Brightfield, 40× oil-immersion objective · bone marrow smear — 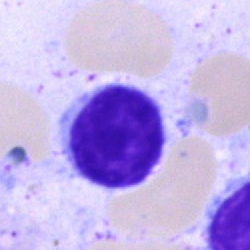 Morphology → lymphocyte.